Bone marrow smear
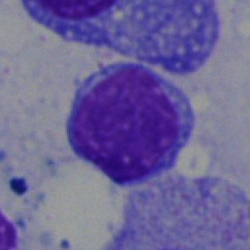 Showing a lymphocyte.